Bone marrow smear
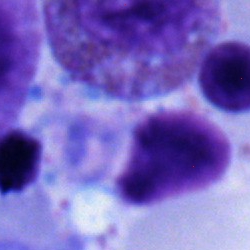 Q: What is the morphological classification of this cell?
A: Eosinophilic granulocyte.